Bone marrow aspirate smear.
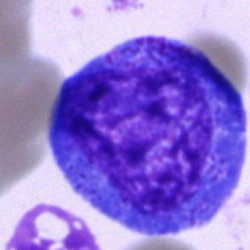

{"cell_type": "promyelocyte", "lineage": "myeloid"}